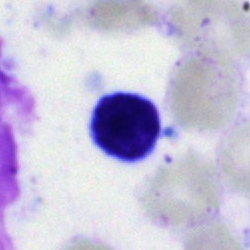
Showing a lymphocyte.